Bone marrow smear:
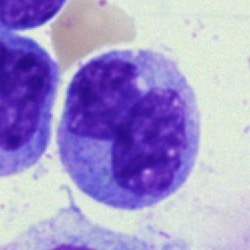

The classification is monocyte.